Peripheral blood film — 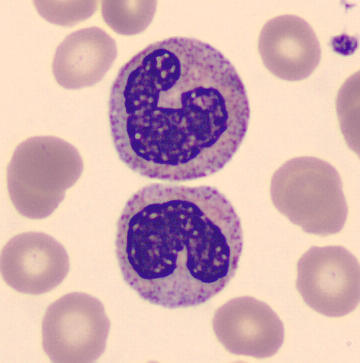Stab cell.